May-Grünwald-Giemsa stain · bone marrow smear:
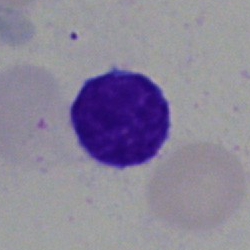 Morphology consistent with a lymphocyte.